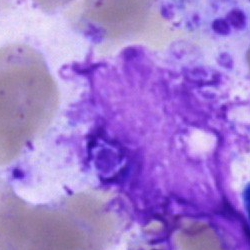
Cell type = artifact.